Brightfield microscopy, 40× oil immersion; bone marrow aspirate smear; cropped around one cell:
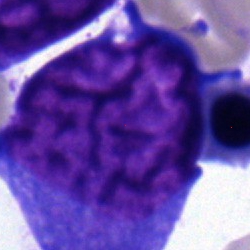 Impression → promyelocyte.